250 by 250 pixels; bone marrow aspirate smear.
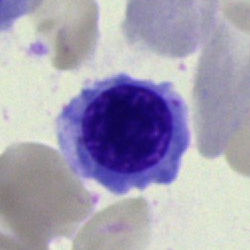
{"cell_type": "normoblast"}